MGG-stained · field centered on one cell · bone marrow smear: 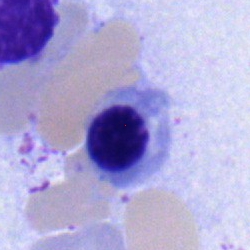The cell shown is an erythroblast.